Peripheral blood film. 100× oil immersion. Field centered on one cell: 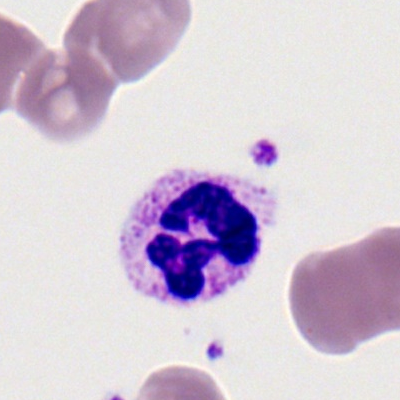

Morphology — segmented neutrophil.